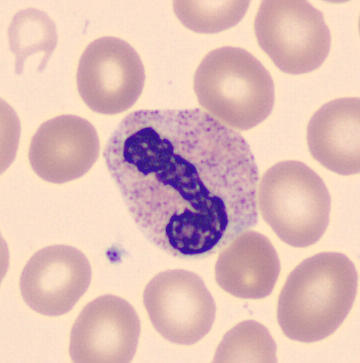

Peripheral blood film. {"cell_type": "band neutrophil", "lineage": "myeloid"}